Bone marrow smear; 250 by 250 pixels
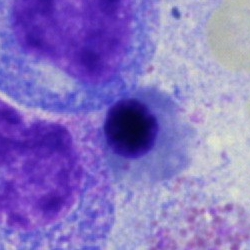 Showing a nucleated red cell.